Peripheral blood smear — 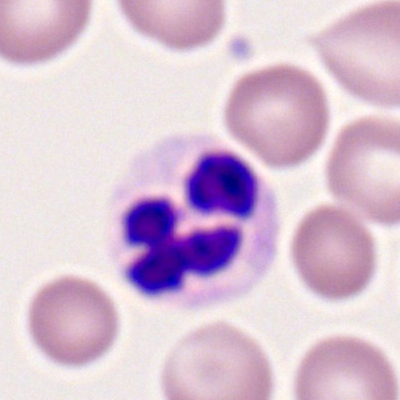The cell is segmented neutrophil.